Brightfield microscopy, 40× oil immersion. 250 by 250 pixels. Bone marrow aspirate smear.
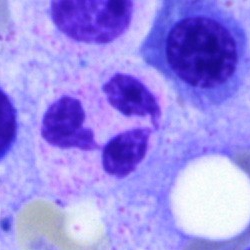 Specimen: bone marrow aspirate smear.
Cell: segmented neutrophil.
Lineage: myeloid.